May-Grünwald-Giemsa stain · 250×250 · bone marrow smear:
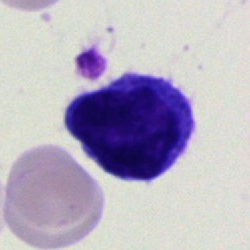
Morphology consistent with a lymphocyte.